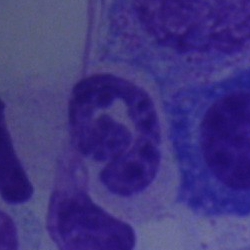 The cell shown is a neutrophil (segmented).